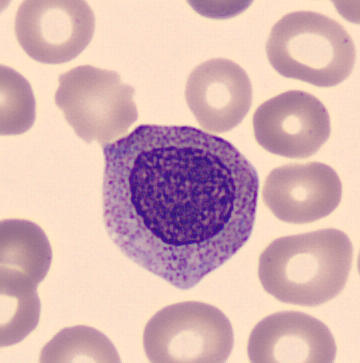Q: Identify the cell.
A: A myelocyte.
Preparation: 360 by 363 pixels; peripheral blood smear; CellaVision DM96 digital cell image.